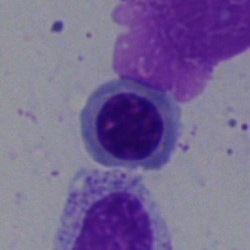 Bone marrow smear showing a normoblast.